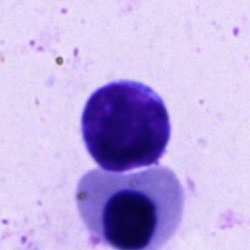

Q: Which cell type is shown here?
A: A lymphocyte.